Bone marrow aspirate smear
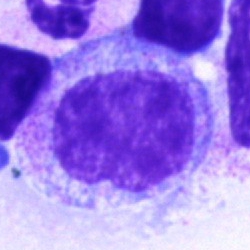 Morphology → promyelocyte.